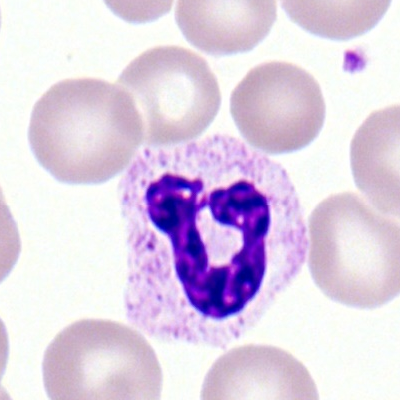

Cell — neutrophil (segmented).